Bone marrow aspirate smear.
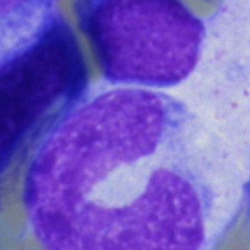

Cell at the center identified as a band-form neutrophil.